Bone marrow smear.
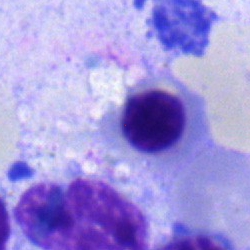

Morphology consistent with a nucleated red blood cell.